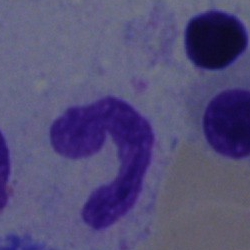

Morphology → neutrophil (segmented).